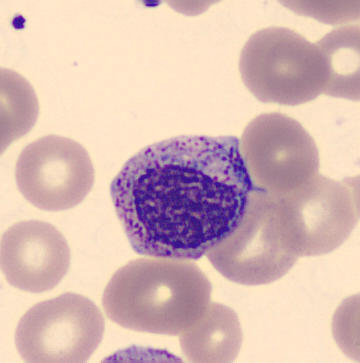Specimen: peripheral blood smear.
Classification: myelocyte.